Brightfield, 40× oil-immersion objective · May-Grünwald-Giemsa stain · bone marrow aspirate smear.
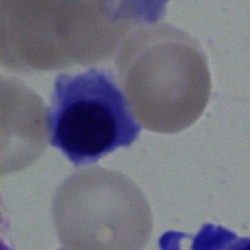 This is a nucleated red blood cell.